Brightfield microscopy, 40× oil immersion. Bone marrow aspirate smear:
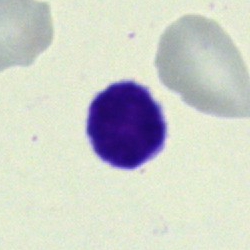
Classification = lymphocyte.